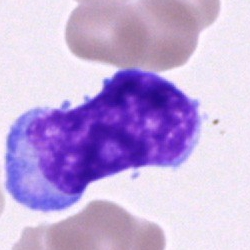

Blast cell.